Bone marrow smear · image size 250×250 · brightfield, 40× oil-immersion objective: 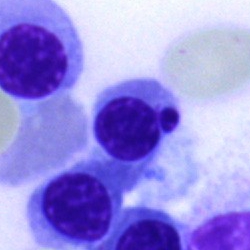
Impression — erythroblast.